Bone marrow aspirate smear · field centered on one cell.
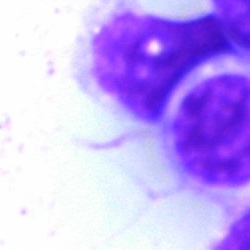
Morphological class — artifact.